Bone marrow smear: 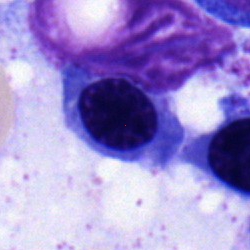 Morphological class: nucleated red cell.